Brightfield, 40× oil-immersion objective; bone marrow aspirate smear.
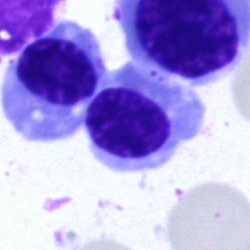

Nucleated red blood cell.